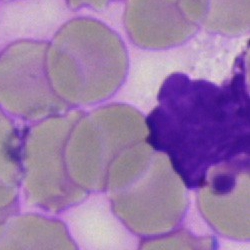Q: What is shown here?
A: This is an artifact.